Bone marrow smear:
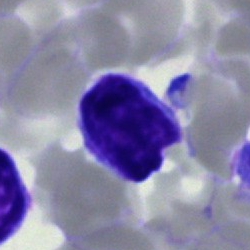 Morphological class: lymphocyte.